40× oil immersion. Bone marrow smear:
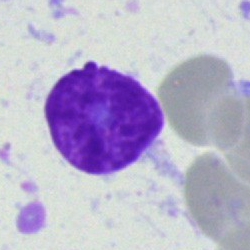
{"cell_type": "lymphocyte", "lineage": "lymphoid"}